Bone marrow aspirate smear.
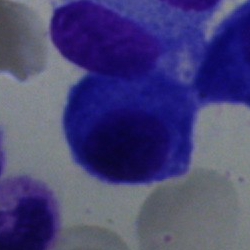 Plasma cell.